Bone marrow aspirate smear · Pappenheim-stained
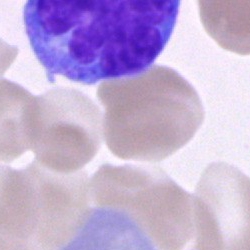The cell is unidentifiable cell.